Cropped around one cell. Romanowsky stain. Peripheral blood smear
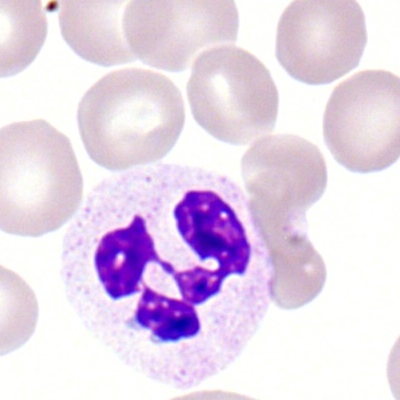

Q: Which cell type is shown here?
A: It is a neutrophil (segmented).